250×250 · bone marrow smear: 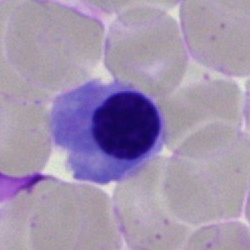

Cell at the center identified as a normoblast.